Bone marrow smear.
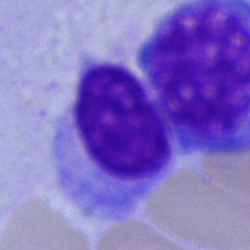Cell type = artifact.